Peripheral blood smear.
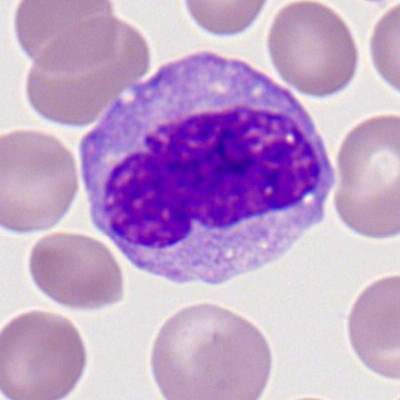

The cell shown is a monocyte.